Bone marrow smear
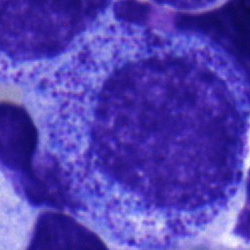

Classification: progranulocyte.